40× oil immersion. Bone marrow smear. Cell of interest centered in the field.
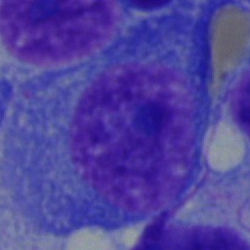
Q: What cell is this?
A: This is a plasma cell.